Field centered on one cell · bone marrow aspirate smear:
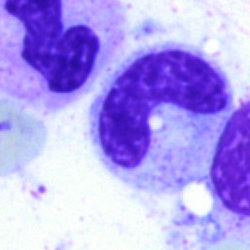Morphology → band neutrophil.